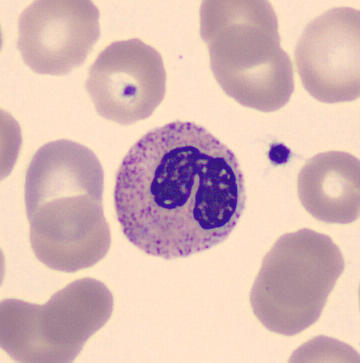 Classification — neutrophil (band).